Bone marrow smear:
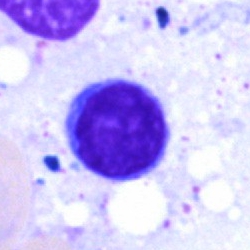 Classification — lymphocyte.